Bone marrow smear; image size 250×250; 40× oil immersion
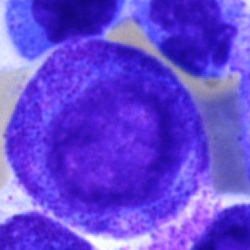 Cell type — promyelocyte.